Single-cell crop; bone marrow smear:
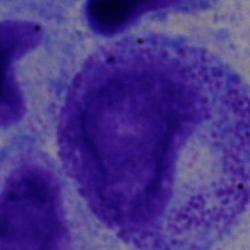

Classification = promyelocyte.